Bone marrow aspirate smear:
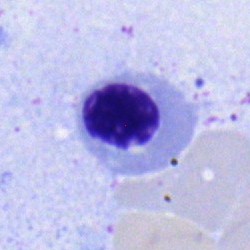 Classification = erythroblast.